Brightfield microscopy, 40× oil immersion; Pappenheim-stained; bone marrow smear:
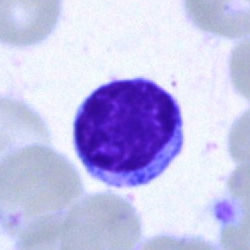 A lymphocyte.